Bone marrow aspirate smear:
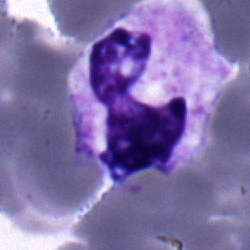Specimen: bone marrow smear.
Morphological class: neutrophil (segmented).
Lineage: myeloid.